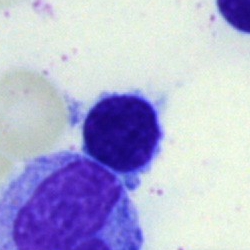 A lymphocyte.